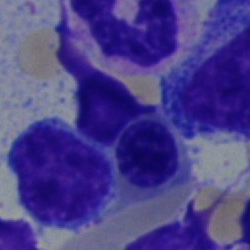An erythroblast.